Peripheral blood smear. May Grünwald-Giemsa stain: 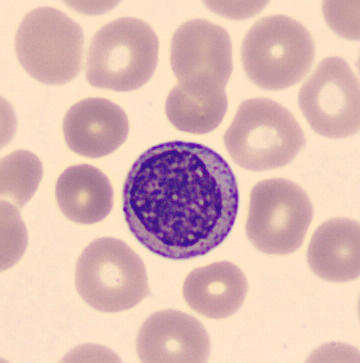
Q: What type of cell is this?
A: Myelocyte.